Bone marrow smear
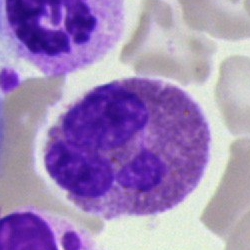
The cell shown is an eosinophil.